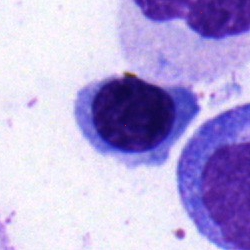

Specimen: bone marrow smear.
Cell type: nucleated red cell.
Lineage: erythroid.